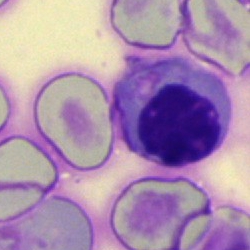 Q: What is the morphological classification of this cell?
A: This is a nucleated red cell.